Peripheral blood smear. Brightfield, 100× oil-immersion objective — 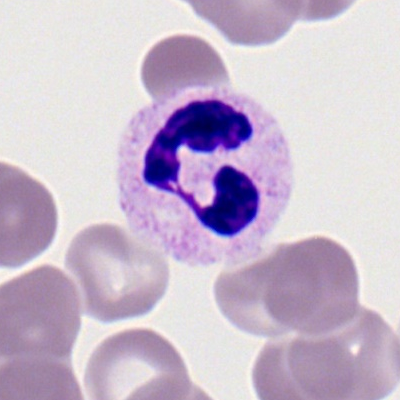 Showing a segmented neutrophil.